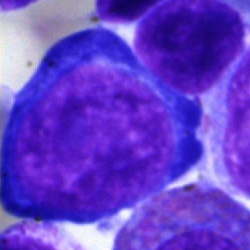
Morphology consistent with a proerythroblast.